Bone marrow aspirate smear. Image size 250×250.
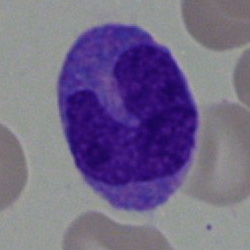A monocyte.